Bone marrow smear.
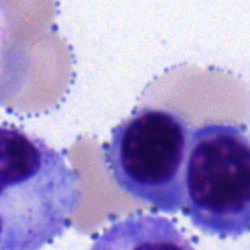

Morphology consistent with a nucleated red blood cell.